Peripheral blood film · 400 by 400 pixels.
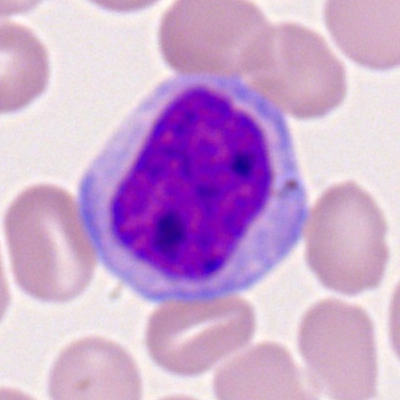The classification is monocyte.